Bone marrow aspirate smear: 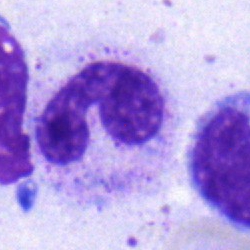

Q: What cell is this?
A: This is a band-form neutrophil.